Bone marrow smear — 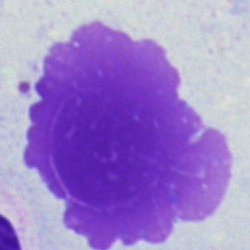Showing a polymorphonuclear neutrophil.